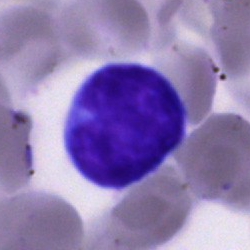

Morphology → lymphocyte.